Field centered on one cell. Peripheral blood film. Romanowsky-type stain
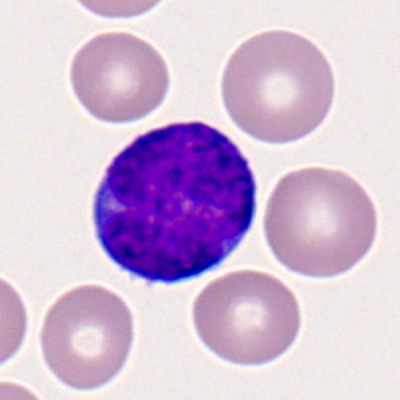 Cell type = myeloid blast.